Bone marrow smear: 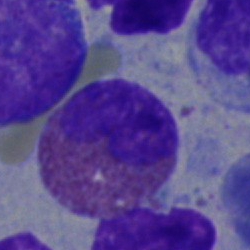 Q: Which cell type is shown here?
A: It is an eosinophilic granulocyte.